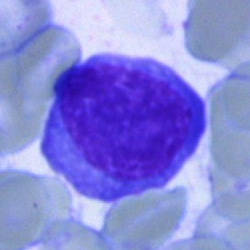 Q: What is shown here?
A: A plasmacyte.